Bone marrow smear
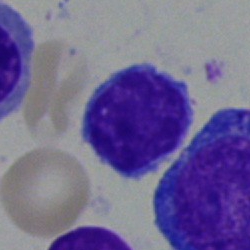Cell at the center identified as a lymphocyte.